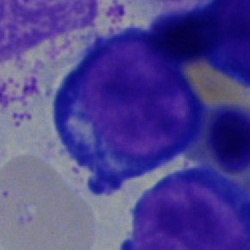
Bone marrow smear showing a proerythroblast.